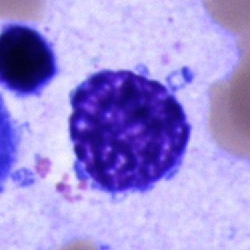 Cell = blast cell.